Bone marrow smear:
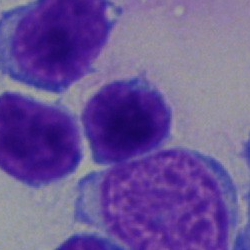Morphology → lymphocyte.